Bone marrow smear; 40× oil immersion: 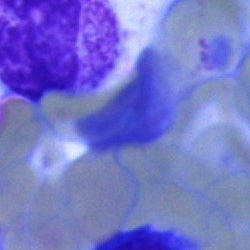

Morphological class — artefact.